Peripheral blood smear.
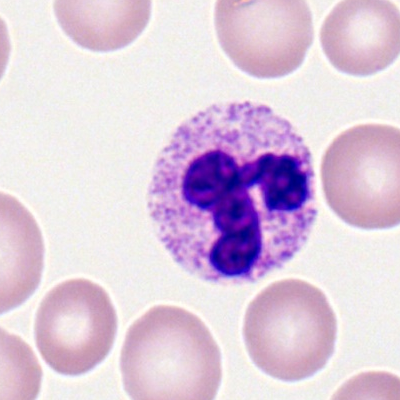
Cell type = polymorphonuclear neutrophil.